Bone marrow smear.
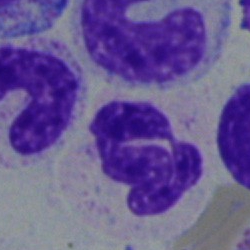
Q: What is shown here?
A: This is a polymorphonuclear neutrophil.